Bone marrow aspirate smear. Image size 250×250
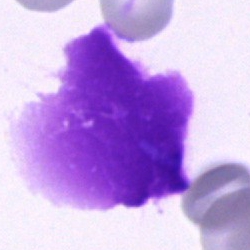
Cell at the center identified as an artifact.